Bone marrow aspirate smear — 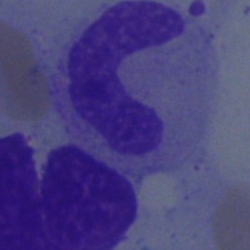
The cell shown is a band-form neutrophil.